Bone marrow smear.
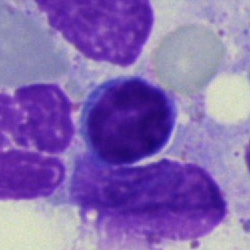

Lymphocyte.